Bone marrow smear.
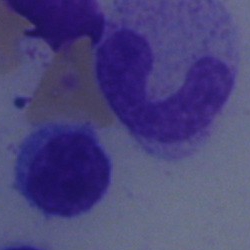The cell shown is a lymphocyte.